Bone marrow smear — 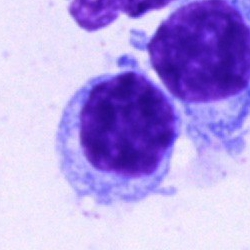

Q: What is the morphological classification of this cell?
A: This is a lymphocyte.